Bone marrow smear:
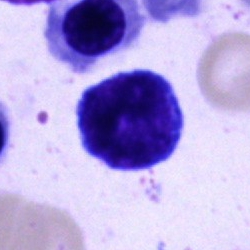 The cell is lymphocyte.